Cell of interest centered in the field. 360×363. Peripheral blood film
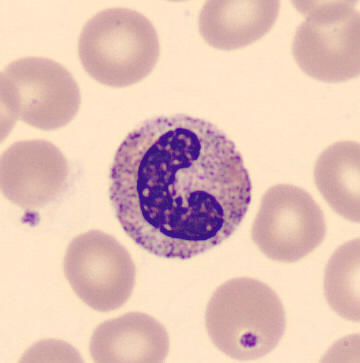
This is a band-form neutrophil.